250×250. May-Grünwald-Giemsa stain. Bone marrow aspirate smear — 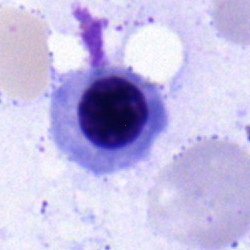

Impression — erythroblast.